Bone marrow smear — 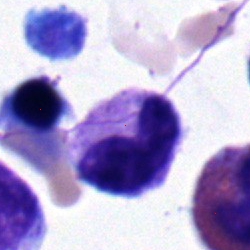
Cell — stab cell.